400×400. Peripheral blood film — 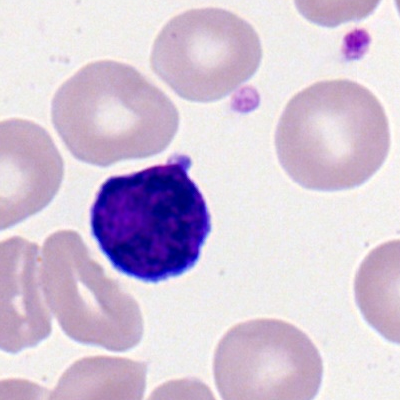
Cell — lymphocyte.